Peripheral blood film · 400 by 400 pixels.
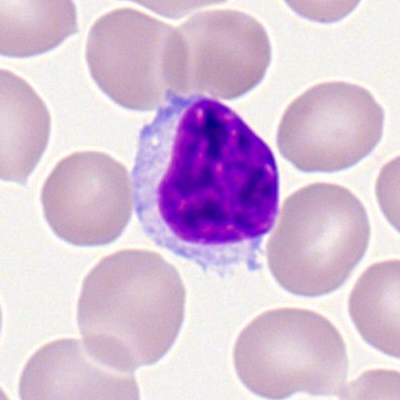
Morphology — typical lymphocyte.